Bone marrow aspirate smear
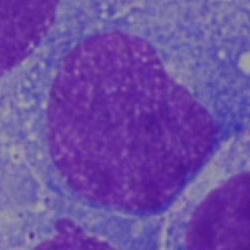Morphology — blast.